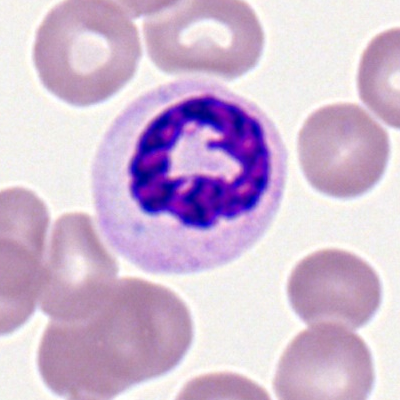
Morphological class — neutrophil (segmented).